Bone marrow aspirate smear; brightfield, 40× oil-immersion objective.
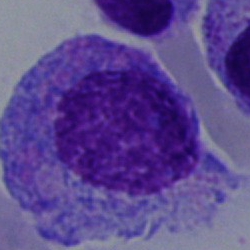
Cell — promyelocyte.